Bone marrow smear:
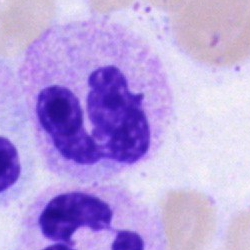The cell shown is a segmented neutrophil.